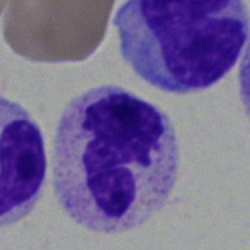
Showing a segmented neutrophil.